Bone marrow smear.
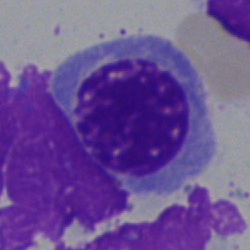
Classification — nucleated red cell.